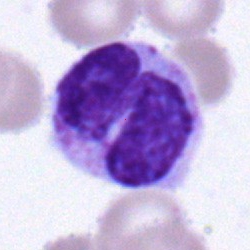Cell at the center identified as a polymorphonuclear neutrophil.